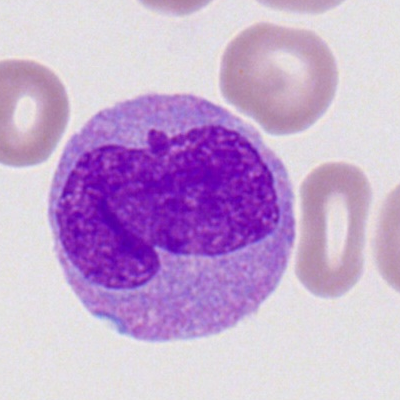

A monocyte on a peripheral blood smear.